Bone marrow aspirate smear
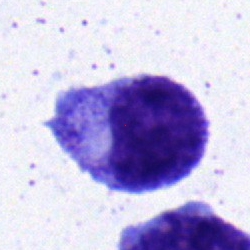Q: Identify the cell.
A: A myelocyte.